40× objective, oil immersion. Bone marrow smear. Pappenheim-stained:
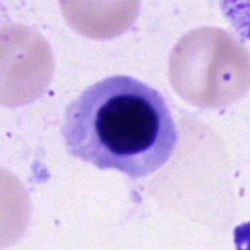Specimen: bone marrow aspirate smear.
Classification: nucleated red blood cell.